40× objective, oil immersion · bone marrow aspirate smear: 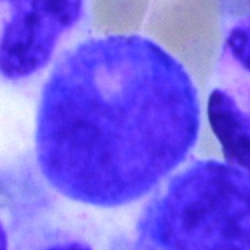Specimen: bone marrow aspirate smear.
Cell type: promyelocyte.
Lineage: myeloid.